Bone marrow aspirate smear:
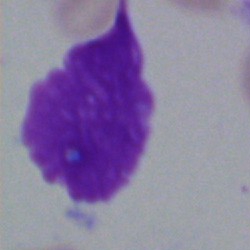 The cell is artifact.